Single-cell crop · brightfield, 40× oil-immersion objective · bone marrow smear:
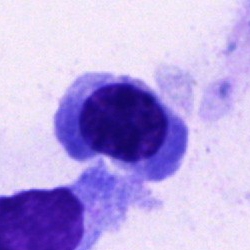
The cell is nucleated red blood cell.